Bone marrow aspirate smear:
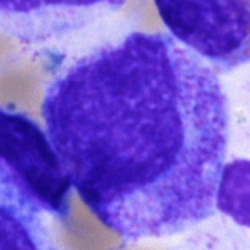
Morphology → progranulocyte.